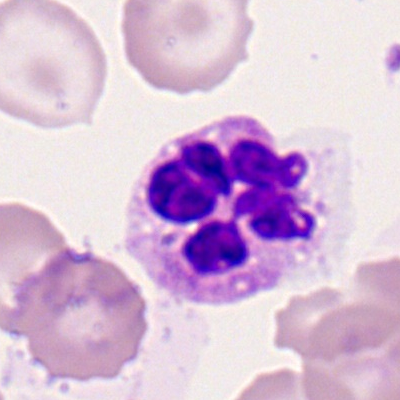 Specimen: peripheral blood film.
Cell: segmented neutrophil.
Lineage: myeloid.